Bone marrow smear — 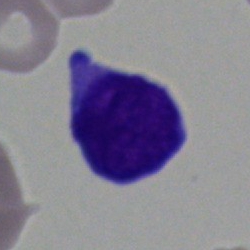

Cell type — blast.